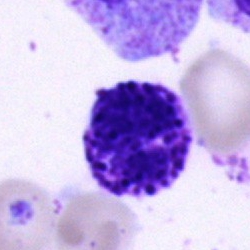 Classification: basophilic granulocyte.